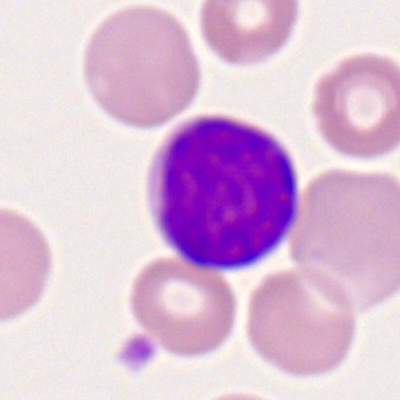
Peripheral blood film, cell at the center — lymphocyte.